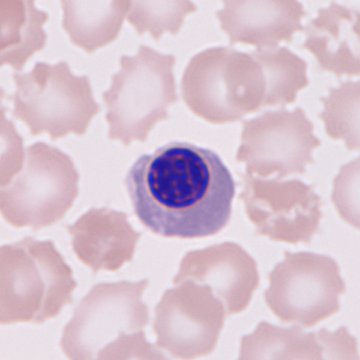 This is an erythroblast.